40× oil immersion. Bone marrow aspirate smear: 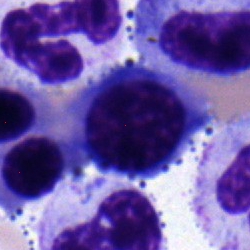 Cell: nucleated red blood cell.